Bone marrow aspirate smear: 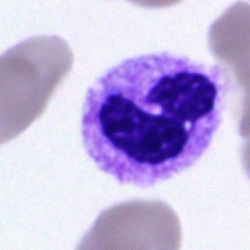

Q: What cell is this?
A: Segmented neutrophil.